May-Grünwald-Giemsa/Pappenheim stain. Bone marrow smear. Brightfield, 40× oil-immersion objective — 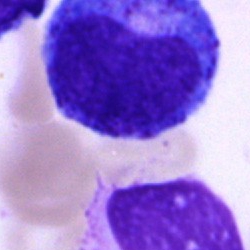Morphology consistent with a progranulocyte.